Bone marrow smear · single-cell crop.
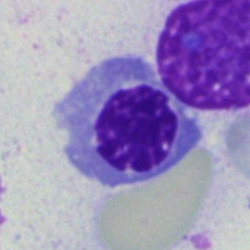Cell type = erythroblast.